Bone marrow smear.
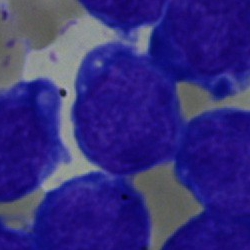Cell at the center identified as a blast.